Bone marrow smear; image size 250×250
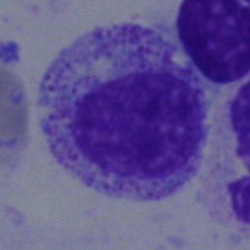
{"cell_type": "myelocyte"}